Peripheral blood film — 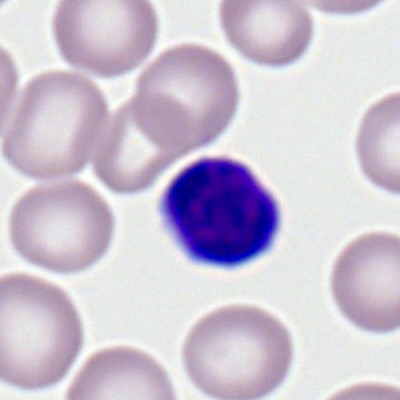 Impression → typical lymphocyte.